May-Grünwald-Giemsa stain; bone marrow smear — 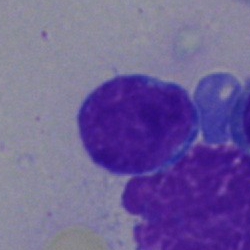

Q: Identify the cell.
A: A lymphocyte.